Single-cell crop; bone marrow aspirate smear
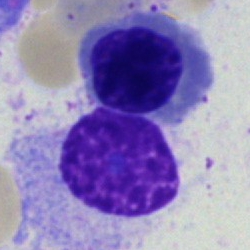
Cell type — nucleated red cell.